Peripheral blood smear: 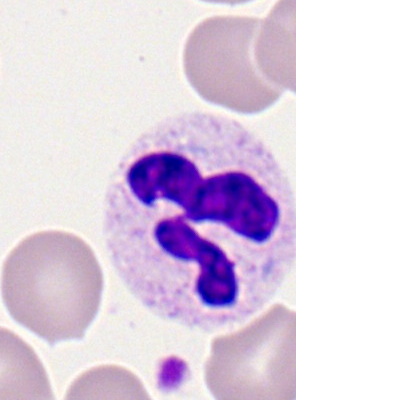
Cell: polymorphonuclear neutrophil.